Bone marrow smear.
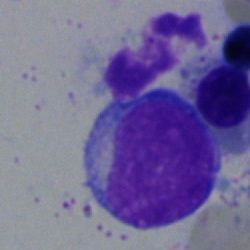
Morphology → blast.